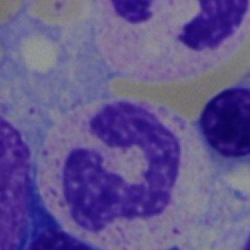
A neutrophil (segmented) on a bone marrow smear.